Bone marrow smear:
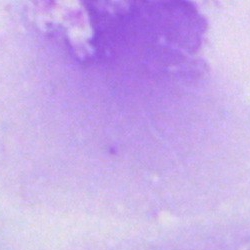

Specimen: bone marrow smear.
Morphological class: artifact.